Bone marrow smear
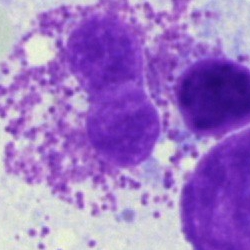 Q: What is shown here?
A: An artifact.